250×250; bone marrow smear — 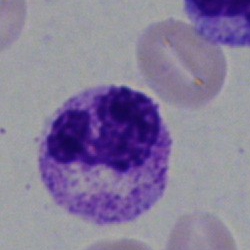
Morphology consistent with a polymorphonuclear neutrophil.